Bone marrow aspirate smear — 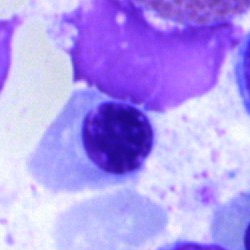A nucleated red cell.